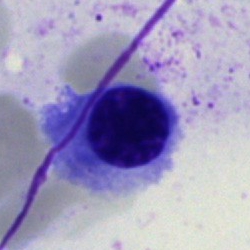Morphology — nucleated red blood cell.